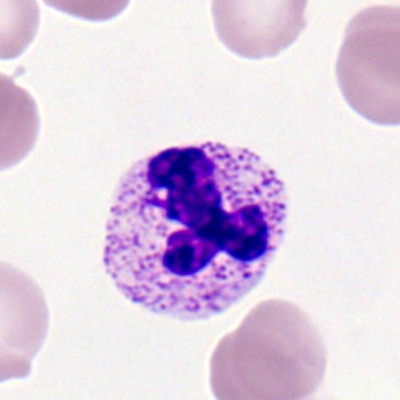 Q: Which cell type is shown here?
A: A polymorphonuclear neutrophil.